Bone marrow smear · brightfield microscopy, 40× oil immersion
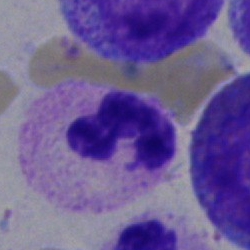 A polymorphonuclear neutrophil.